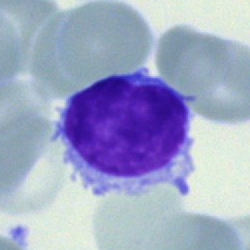Specimen: bone marrow aspirate smear.
Cell type: lymphocyte.
Lineage: lymphoid.